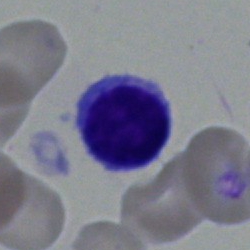
{"cell_type": "lymphocyte", "lineage": "lymphoid"}